May-Grünwald-Giemsa stain; bone marrow smear.
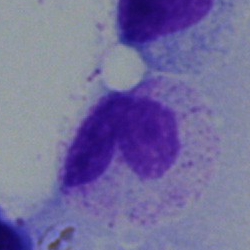
Morphology → band neutrophil.